Bone marrow aspirate smear.
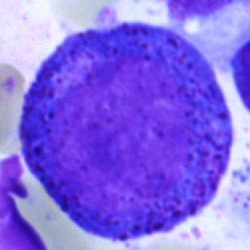Cell at the center identified as a progranulocyte.